360 by 363 pixels. Single-cell crop. Peripheral blood smear.
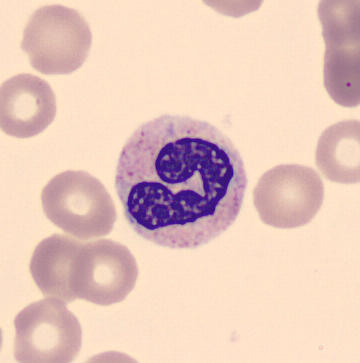

Morphology — neutrophil (band).